Bone marrow smear.
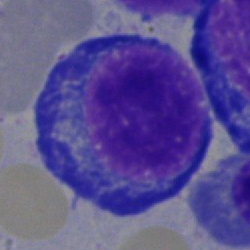A nucleated red cell.